Cell of interest centered in the field. Bone marrow aspirate smear:
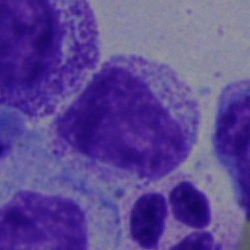 Q: Which cell type is shown here?
A: Myelocyte.